Bone marrow smear.
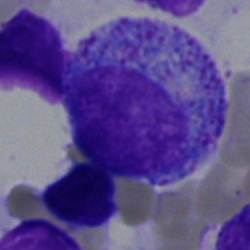The cell shown is a progranulocyte.